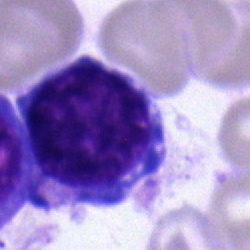Cell type: plasmacyte.